Bone marrow smear.
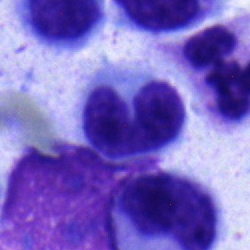
Classification — stab cell.